250×250; bone marrow aspirate smear
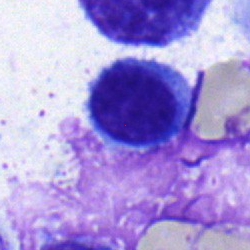This is a lymphocyte.